Brightfield microscopy, 40× oil immersion · bone marrow aspirate smear:
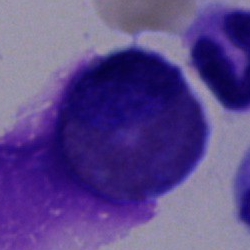
The cell shown is an eosinophilic granulocyte.